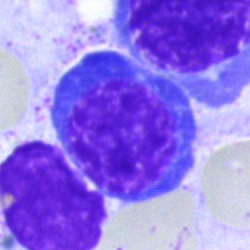Specimen: bone marrow aspirate smear.
Cell: nucleated red blood cell.
Lineage: erythroid.